Bone marrow aspirate smear — 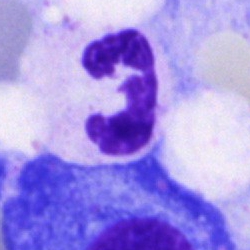 Cell type = neutrophil (segmented).